Bone marrow smear — 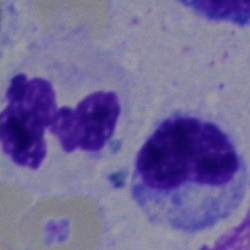

Morphological class: polymorphonuclear neutrophil.